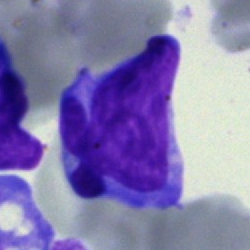

Morphological class: blast cell.